Bone marrow aspirate smear. Pappenheim-stained: 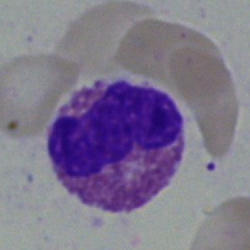Specimen: bone marrow aspirate smear.
Cell type: eosinophil.